Bone marrow smear — 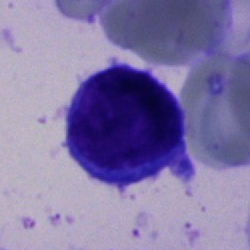

Q: What is shown here?
A: This is a lymphocyte.